Bone marrow smear · May-Grünwald-Giemsa/Pappenheim stain.
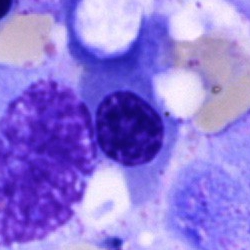
The cell type is unidentifiable cell.